Image size 250×250. Bone marrow smear: 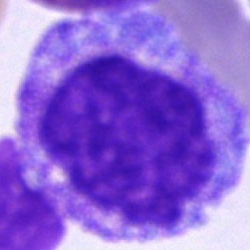Cell type: progranulocyte.